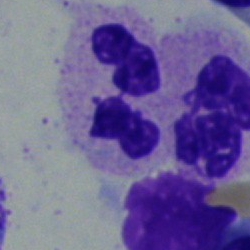

Bone marrow smear showing a segmented neutrophil.